Pappenheim-stained. Bone marrow aspirate smear: 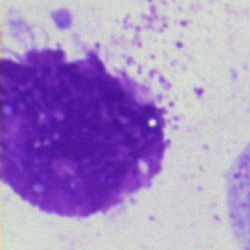Q: What is shown here?
A: Artifact.